Bone marrow aspirate smear. May-Grünwald-Giemsa/Pappenheim stain.
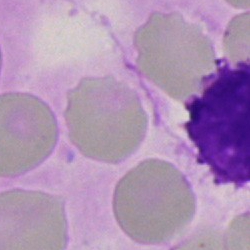An artifact.